MGG-stained; 40× oil immersion; bone marrow aspirate smear: 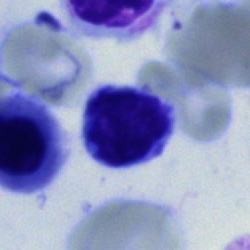 Cell: lymphocyte.